Bone marrow aspirate smear: 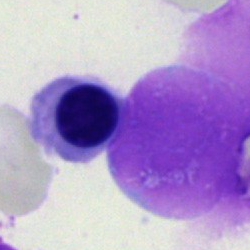
{"cell_type": "nucleated red blood cell", "lineage": "erythroid"}